Peripheral blood smear. Romanowsky-stained. Cell of interest centered in the field.
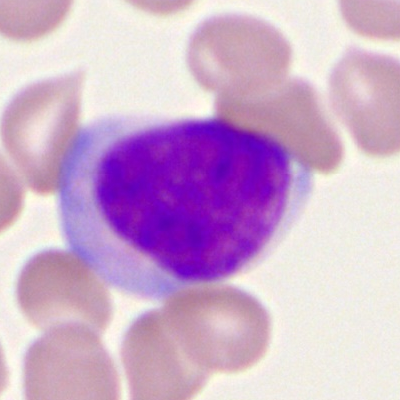

Cell at the center identified as a myeloid blast.